Bone marrow smear.
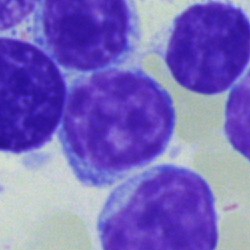
Specimen: bone marrow aspirate smear.
Classification: lymphocyte.
Lineage: lymphoid.